Bone marrow aspirate smear; May-Grünwald-Giemsa stain; brightfield microscopy, 40× oil immersion:
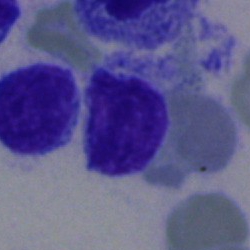

A lymphocyte.